Bone marrow aspirate smear: 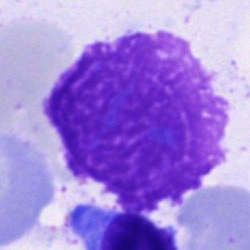 Specimen: bone marrow smear.
Morphological class: artefact.